Bone marrow smear; single-cell crop:
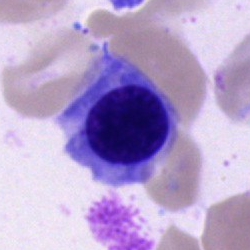
This is a normoblast.